Peripheral blood film · cropped around one cell: 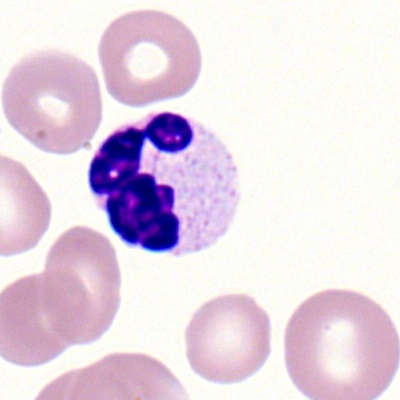Q: What is shown here?
A: A neutrophil (segmented).